Bone marrow aspirate smear.
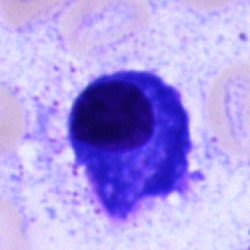Specimen: bone marrow smear.
Cell: plasma cell.